Bone marrow smear
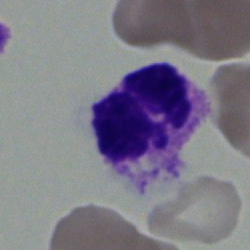

Morphology consistent with a segmented neutrophil.